Bone marrow smear. Field centered on one cell:
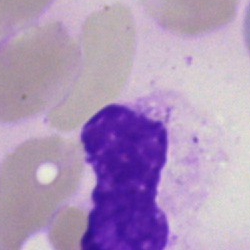 Q: What is shown here?
A: Artefact.